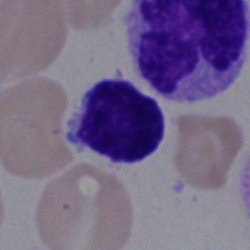Q: What cell is this?
A: This is a lymphocyte.